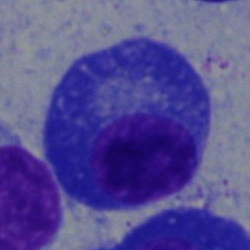
A plasmacyte.